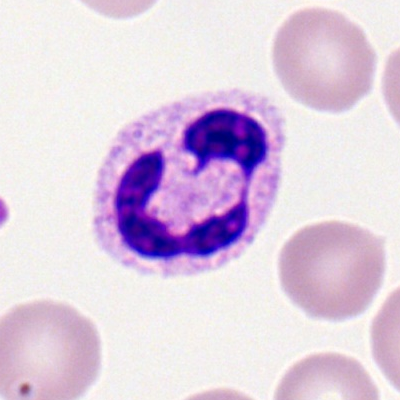
Cell — segmented neutrophil.